250×250 px; bone marrow smear — 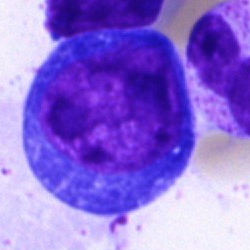Morphology — pronormoblast.